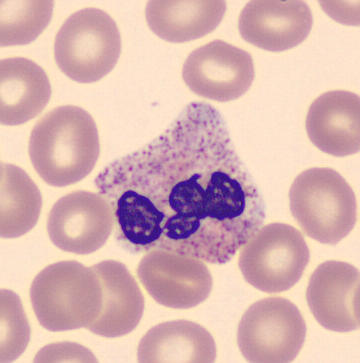The classification is polymorphonuclear neutrophil. Acquisition: Peripheral blood film; 360×363 px.